Bone marrow aspirate smear · Pappenheim-stained
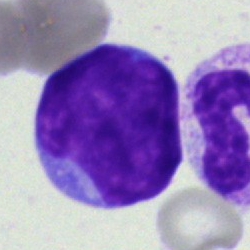 Showing an other cell.